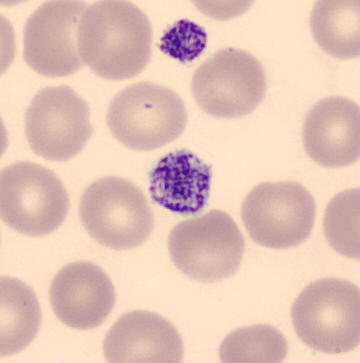Image: Peripheral blood smear. 360×363 px.

The morphological class is platelet (thrombocyte).